40× objective, oil immersion. 250×250. Bone marrow smear: 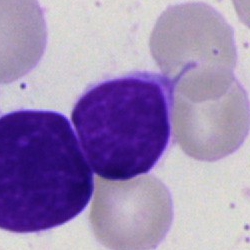 This is a lymphocyte.